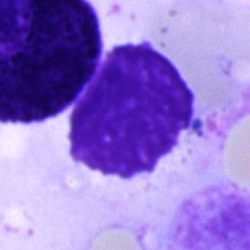

Impression → artifact.